Bone marrow aspirate smear
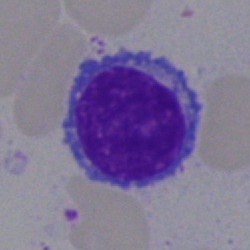
Cell at the center identified as a lymphocyte.